Bone marrow aspirate smear
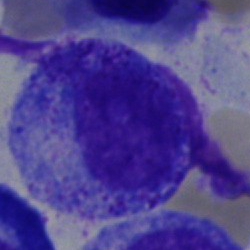Morphological class = progranulocyte.